Bone marrow smear: 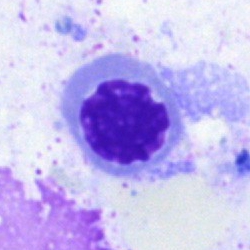 Morphology — basophilic granulocyte.